Image size 250×250. Bone marrow smear — 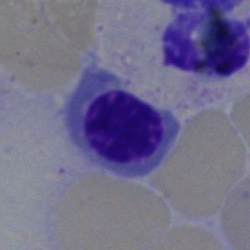
Morphology → erythroblast.